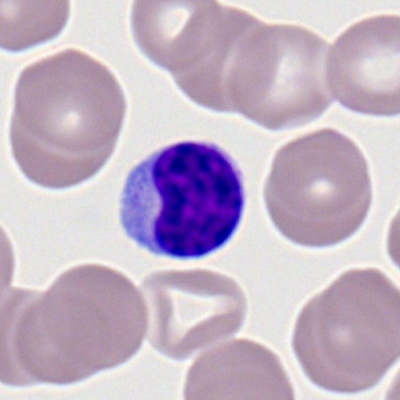 Peripheral blood smear showing a typical lymphocyte.